250×250 px. Field centered on one cell. Bone marrow smear — 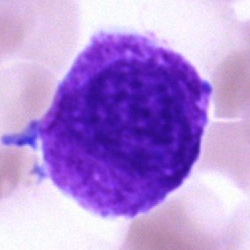
Morphology → artefact.